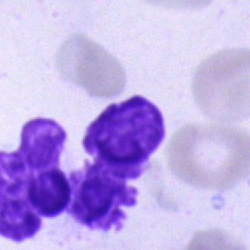 Showing an artefact.